250×250 px; bone marrow smear
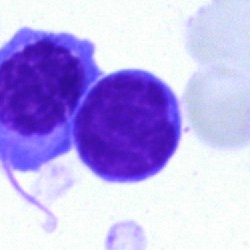
Morphology → lymphocyte.